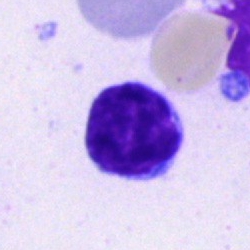

Bone marrow smear showing a lymphocyte.